May-Grünwald-Giemsa stain. Bone marrow aspirate smear
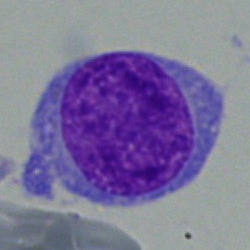Q: What is shown here?
A: This is a blast cell.